Single-cell crop; bone marrow aspirate smear — 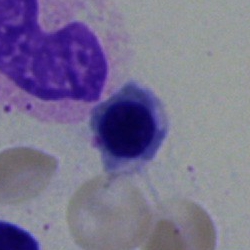Cell at the center identified as a normoblast.